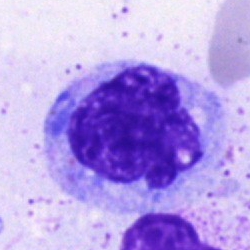The cell type is monocyte.